Bone marrow aspirate smear — 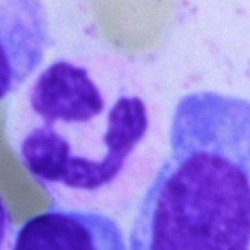
The cell shown is a neutrophil (segmented).